Bone marrow smear.
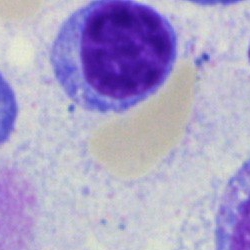{"cell_type": "lymphocyte", "lineage": "lymphoid"}